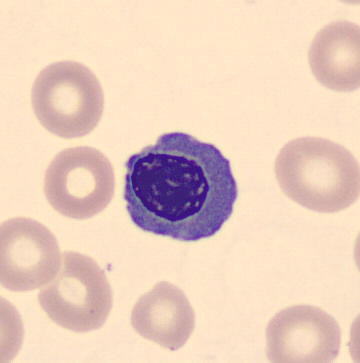 Classification = normoblast.